Bone marrow aspirate smear
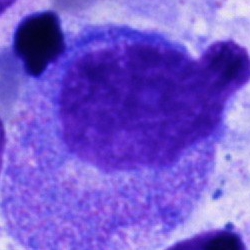

Progranulocyte.